Bone marrow aspirate smear:
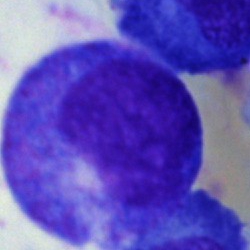 Morphology consistent with a progranulocyte.